Bone marrow smear.
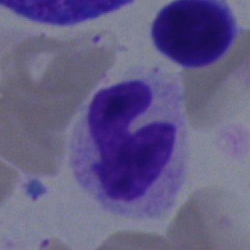Q: What is the morphological classification of this cell?
A: A polymorphonuclear neutrophil.